Bone marrow smear; cropped around one cell:
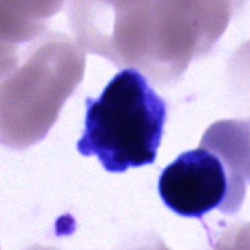
The classification is unidentifiable cell.